Bone marrow smear.
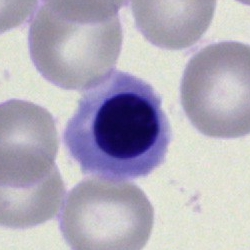

Specimen: bone marrow smear.
Cell: normoblast.
Lineage: erythroid.